Bone marrow aspirate smear.
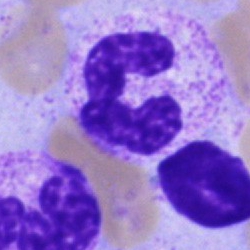Q: What type of cell is this?
A: A polymorphonuclear neutrophil.